Cropped around one cell; peripheral blood film; 400 by 400 pixels:
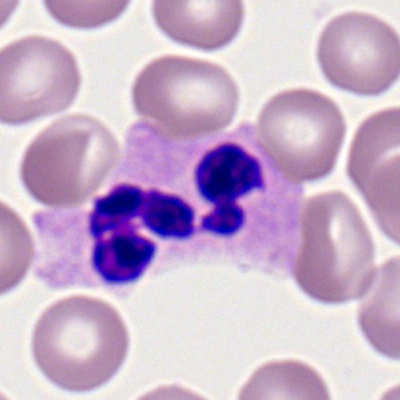
This is a polymorphonuclear neutrophil.